Bone marrow smear:
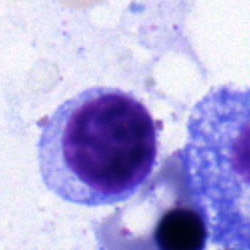
Q: Which cell type is shown here?
A: A lymphocyte.